Bone marrow aspirate smear:
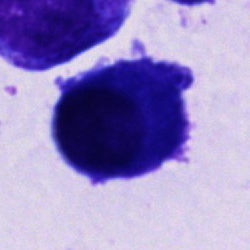Q: Identify the cell.
A: This is a plasmacyte.